Bone marrow smear. Cell of interest centered in the field:
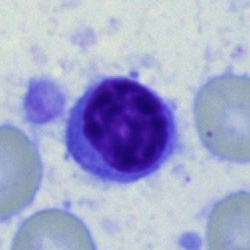
The cell shown is a lymphocyte.